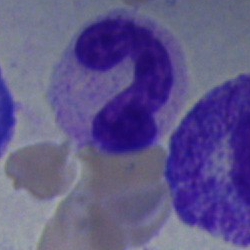

Cell — band neutrophil.